Bone marrow smear:
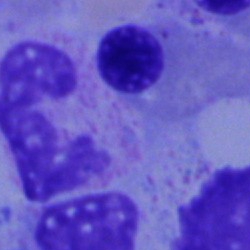
Nucleated red cell.